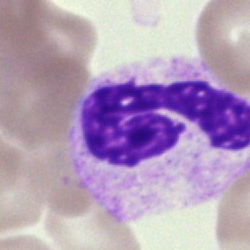{"cell_type": "neutrophil (segmented)"}